Bone marrow smear; 40× objective, oil immersion; Pappenheim-stained: 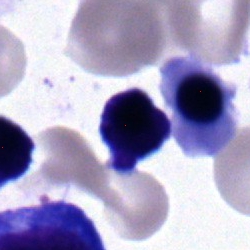Morphological class = lymphocyte.